Bone marrow aspirate smear. Brightfield, 40× oil-immersion objective. MGG-stained
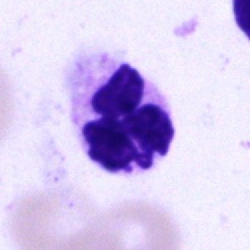
Segmented neutrophil.